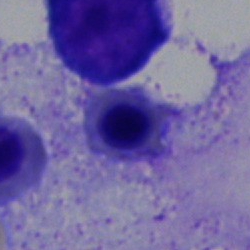

Specimen: bone marrow smear.
Classification: nucleated red cell.